400×400 px; peripheral blood film: 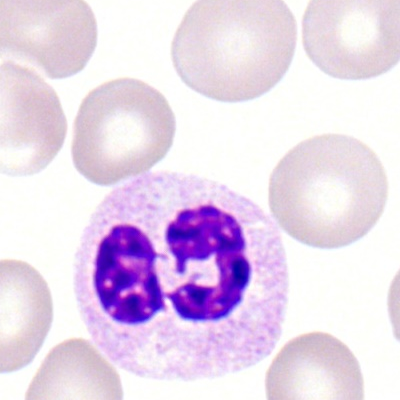

Classification = segmented neutrophil.